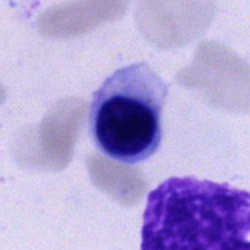

Specimen: bone marrow smear.
Cell: unidentifiable cell.